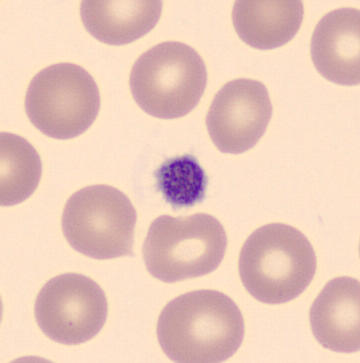Acquisition: MGG-stained; 360 by 363 pixels.
Specimen: peripheral blood film.
Morphological class: platelet.